Bone marrow smear — 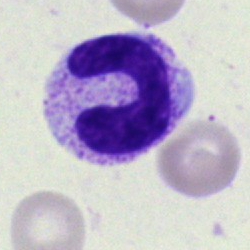

Cell — stab cell.